Image size 250×250. Bone marrow aspirate smear: 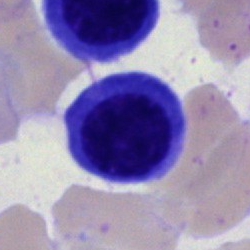Morphological class — normoblast.